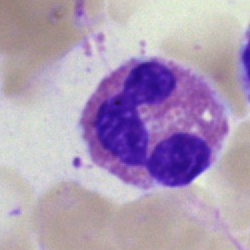Specimen: bone marrow aspirate smear.
Cell type: eosinophilic granulocyte.
Lineage: myeloid.